Bone marrow aspirate smear: 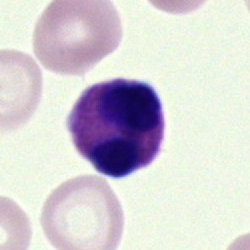Cell — artifact.